Bone marrow aspirate smear — 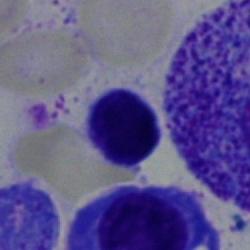 Q: What cell is this?
A: Lymphocyte.